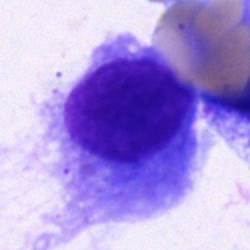
Bone marrow smear showing a plasma cell.